Peripheral blood film.
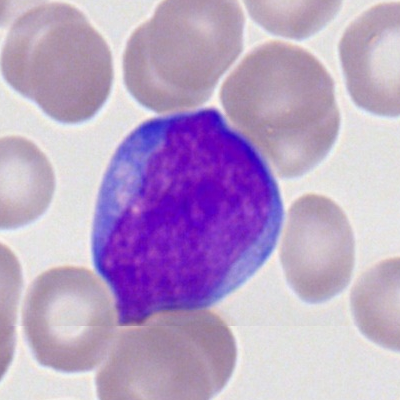 Showing a myeloid blast.